Peripheral blood smear:
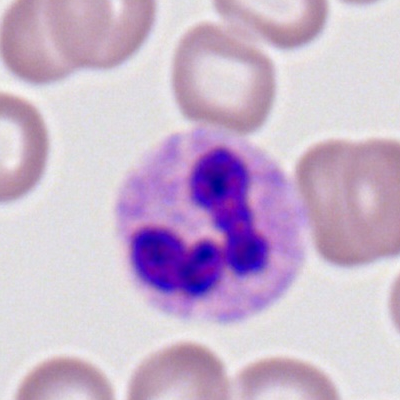Morphology — neutrophil (segmented).